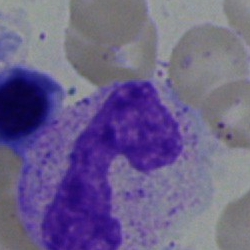

This is a band-form neutrophil.